Pappenheim-stained; bone marrow smear: 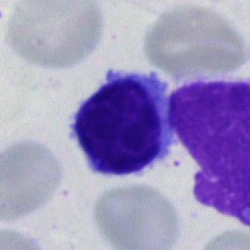Q: What is the morphological classification of this cell?
A: A lymphocyte.